Peripheral blood smear.
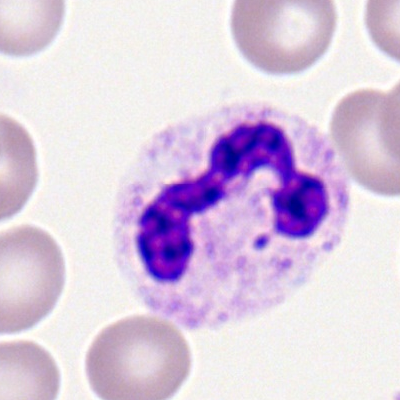Cell: polymorphonuclear neutrophil.